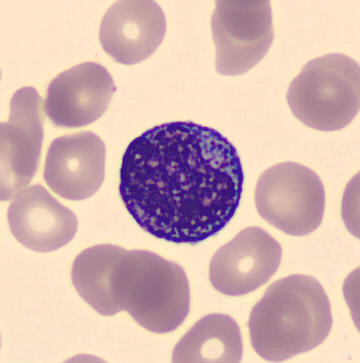Myelocyte. Acquisition: Peripheral blood film; automated cell imaging (CellaVision DM96).